250 by 250 pixels. Bone marrow aspirate smear. Pappenheim-stained
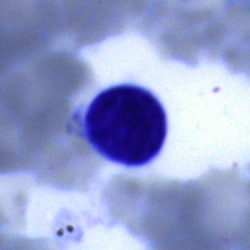

Impression — lymphocyte.